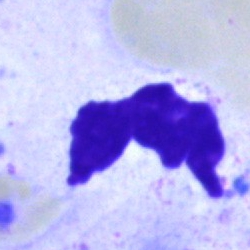Classification = artifact.